Peripheral blood film
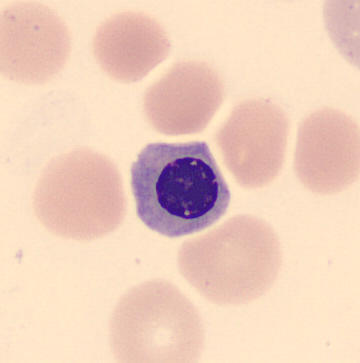
Q: What is this?
A: This is a nucleated red blood cell.